Bone marrow smear — 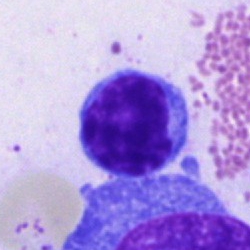 Specimen: bone marrow smear.
Classification: lymphocyte.